Bone marrow smear:
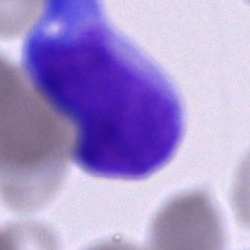

Specimen: bone marrow smear.
Classification: unidentifiable cell.